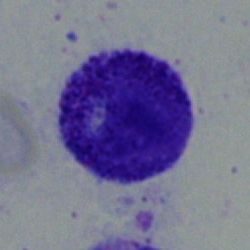 A myelocyte on a bone marrow smear.